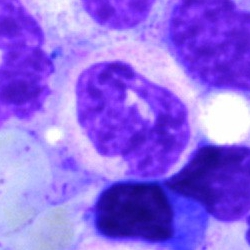

Cell type = neutrophil (segmented).